Cell of interest centered in the field; May-Grünwald-Giemsa/Pappenheim stain; bone marrow smear — 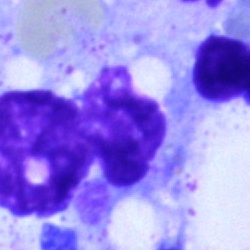Specimen: bone marrow smear.
Morphological class: artifact.